Bone marrow smear
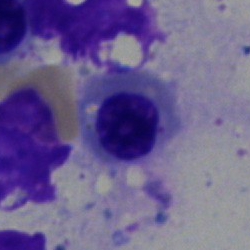
Morphology → nucleated red blood cell.